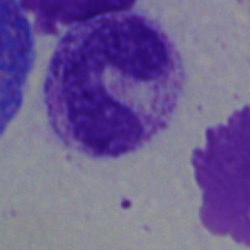This is a stab cell.